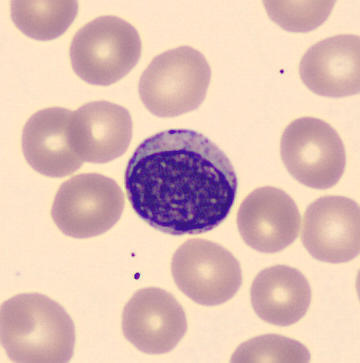
Identified as a myelocyte.

Preparation: Peripheral blood smear.